Bone marrow aspirate smear:
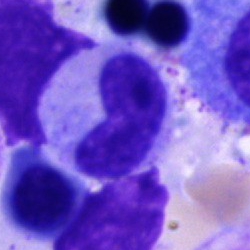

Cell at the center identified as a metamyelocyte.